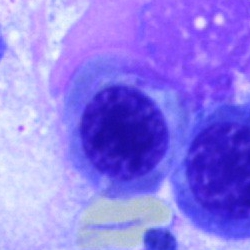 Morphology — erythroblast.